Bone marrow aspirate smear.
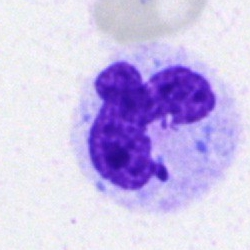

The cell shown is a segmented neutrophil.